Bone marrow smear.
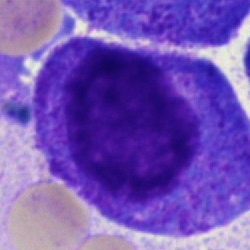
The classification is promyelocyte.